Bone marrow aspirate smear — 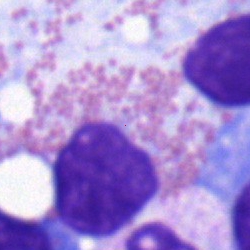Q: Identify the cell.
A: It is an eosinophil.